Bone marrow smear — 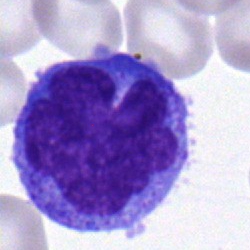

Q: What is shown here?
A: A monocyte.